Image size 250×250 · cell of interest centered in the field · bone marrow aspirate smear — 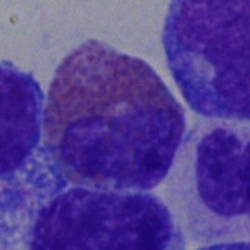

Q: What is the morphological classification of this cell?
A: This is an eosinophilic granulocyte.